Bone marrow aspirate smear: 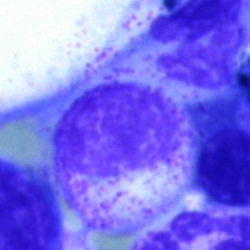 This is a myelocyte.